Bone marrow smear.
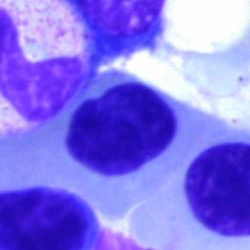Q: Identify the cell.
A: A normoblast.